Bone marrow smear · brightfield microscopy, 40× oil immersion.
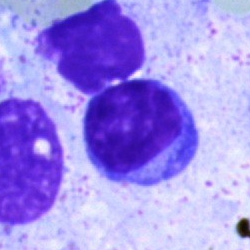

Cell at the center identified as a lymphocyte.